Bone marrow smear; May-Grünwald-Giemsa/Pappenheim stain — 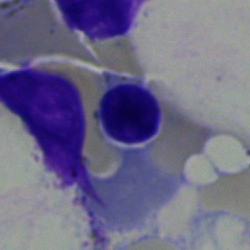
Q: What is shown here?
A: A nucleated red cell.